Peripheral blood film — 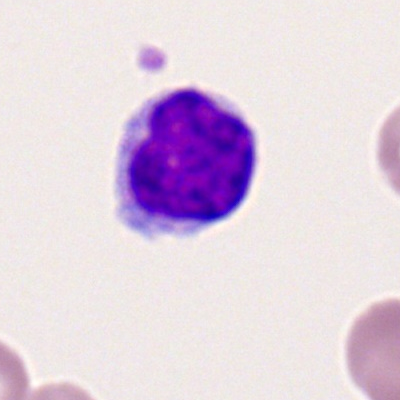

Q: Identify the cell.
A: A typical lymphocyte.